Bone marrow aspirate smear. Cropped around one cell. May-Grünwald-Giemsa stain
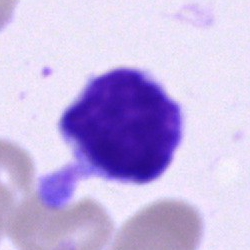
Specimen: bone marrow smear.
Classification: lymphocyte.
Lineage: lymphoid.